Bone marrow aspirate smear
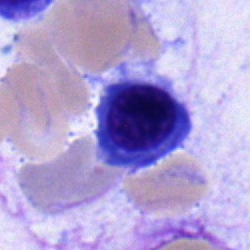
Specimen: bone marrow smear.
Morphological class: erythroblast.
Lineage: erythroid.